Bone marrow smear
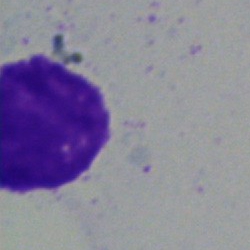Morphology — artifact.